250×250. Bone marrow smear — 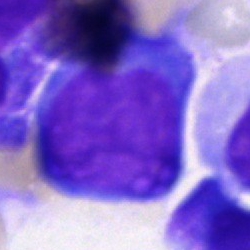Blast.